Bone marrow smear — 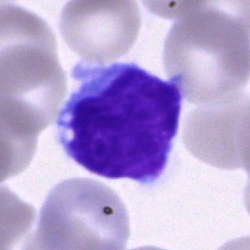The classification is lymphocyte.